Bone marrow aspirate smear.
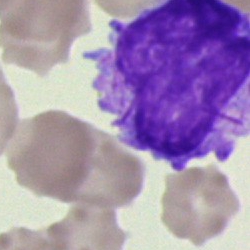Morphological class = blast cell.